Bone marrow aspirate smear:
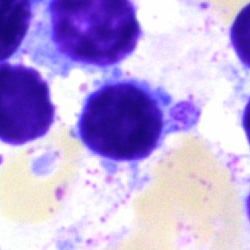 Morphology → lymphocyte.